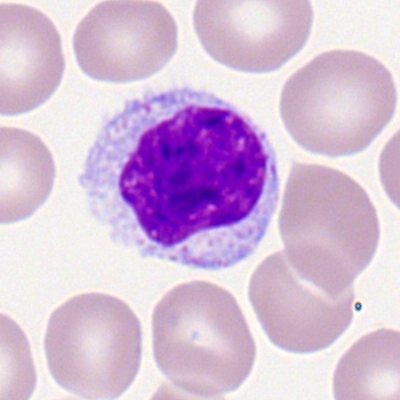

This is a typical lymphocyte.